Bone marrow aspirate smear.
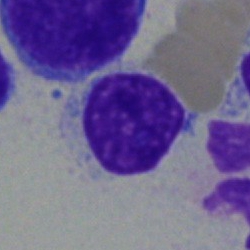Morphology — lymphocyte.